250 by 250 pixels. Bone marrow smear:
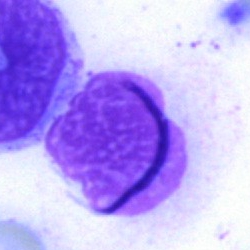Morphology consistent with an unidentifiable cell.